Bone marrow smear; single-cell crop:
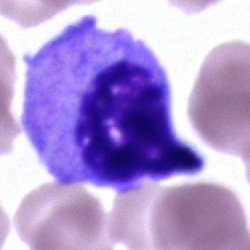{"cell_type": "unidentifiable cell"}